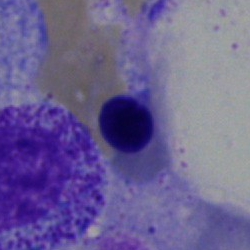 Bone marrow aspirate smear, cell at the center — nucleated red blood cell.